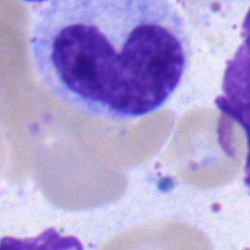 A neutrophil (band) on a bone marrow smear.